Bone marrow smear.
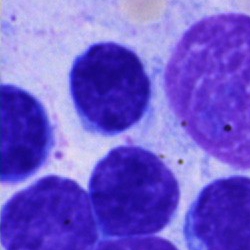

Showing a lymphocyte.